Bone marrow smear — 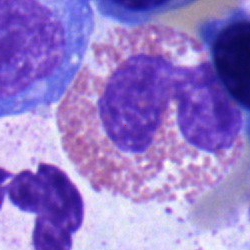 Q: What cell is this?
A: This is an eosinophil.